Bone marrow aspirate smear.
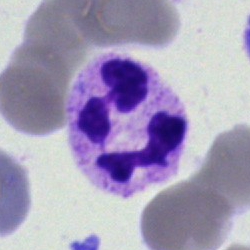
The cell is neutrophil (segmented).